Bone marrow smear.
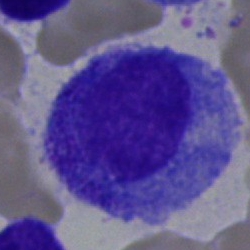Cell at the center identified as a promyelocyte.